40× objective, oil immersion · bone marrow smear · cell of interest centered in the field: 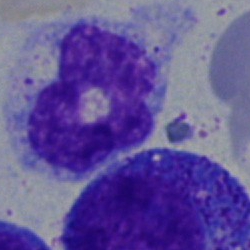Specimen: bone marrow aspirate smear.
Cell: monocyte.
Lineage: myeloid.